Bone marrow aspirate smear. 250×250
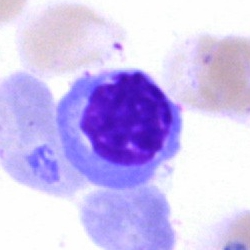

The cell type is erythroblast.